Peripheral blood smear; brightfield, 100× oil-immersion objective; Romanowsky-type stain:
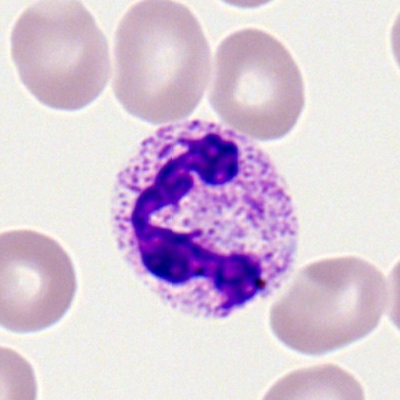
Classification: neutrophil (segmented).